Cell of interest centered in the field. Bone marrow smear
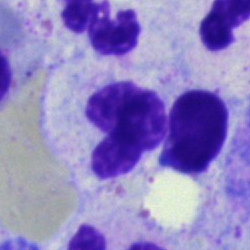
Cell at the center identified as a segmented neutrophil.